Bone marrow smear. May-Grünwald-Giemsa stain. 250×250 px: 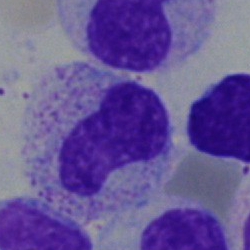
Classification = stab cell.